Bone marrow aspirate smear
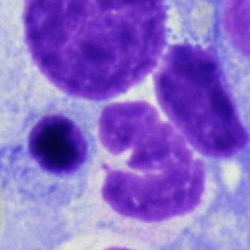Q: Which cell type is shown here?
A: It is a segmented neutrophil.